Bone marrow aspirate smear:
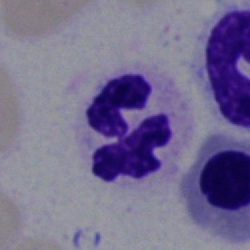 A neutrophil (segmented).